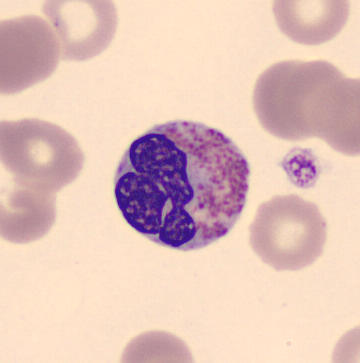 Cell type: eosinophilic granulocyte. Image: Peripheral blood film.